250×250 px · bone marrow smear — 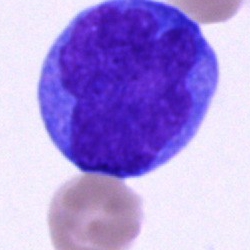

This is a blast.